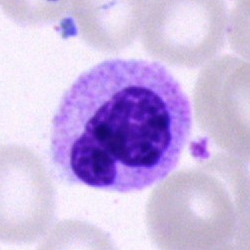
This is a segmented neutrophil.